Bone marrow smear.
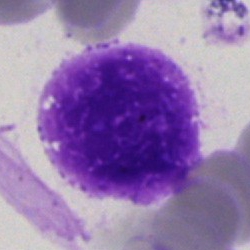Specimen: bone marrow smear.
Cell: artifact.